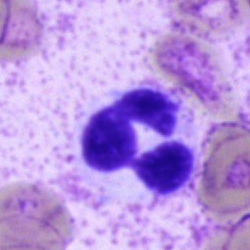
Specimen: bone marrow smear.
Classification: polymorphonuclear neutrophil.
Lineage: myeloid.